Bone marrow aspirate smear
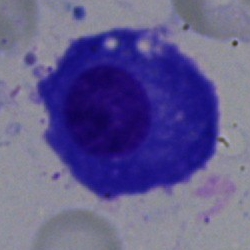

Q: What is the morphological classification of this cell?
A: Plasmacyte.